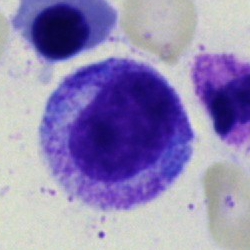

Classification = progranulocyte.